Cell of interest centered in the field · bone marrow smear.
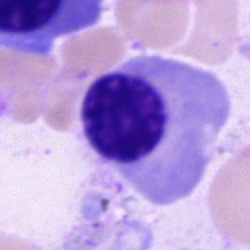

Cell = nucleated red blood cell.